Cropped around one cell · brightfield, 40× oil-immersion objective · bone marrow smear:
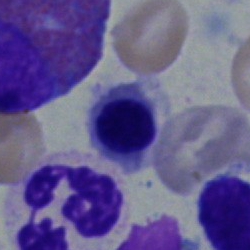
Morphology — nucleated red cell.